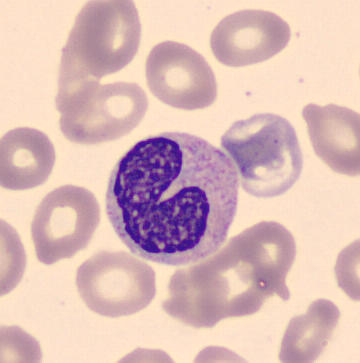
Specimen: peripheral blood film.
Morphological class: neutrophil (band).